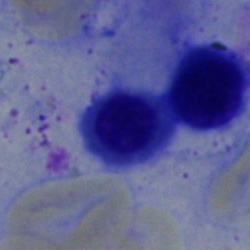Bone marrow aspirate smear, cell at the center — erythroblast.